Bone marrow aspirate smear. May-Grünwald-Giemsa/Pappenheim stain: 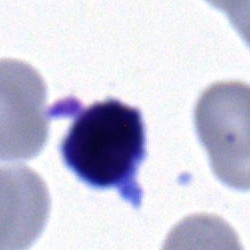 The cell shown is a lymphocyte.